Bone marrow smear.
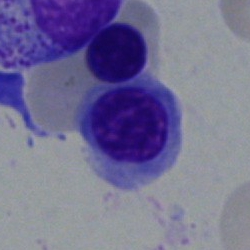 Morphological class = nucleated red blood cell.